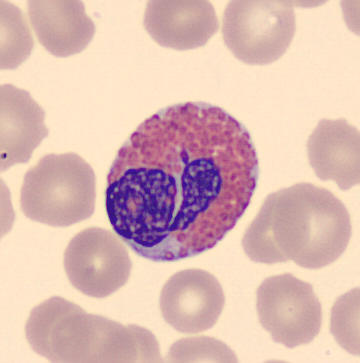 Eosinophilic granulocyte.
Peripheral blood smear.